Bone marrow smear — 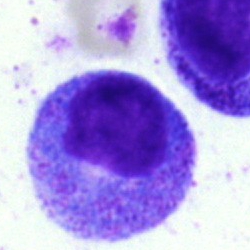

Cell — myelocyte.